Bone marrow aspirate smear.
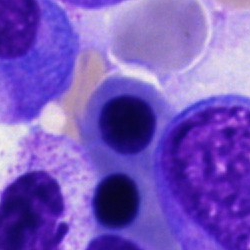An erythroblast.